Bone marrow aspirate smear — 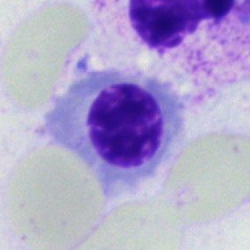Specimen: bone marrow smear.
Cell: erythroblast.